40× objective, oil immersion; bone marrow aspirate smear — 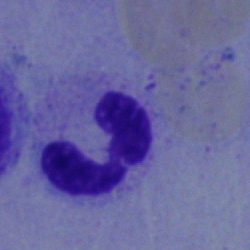Cell type: polymorphonuclear neutrophil.